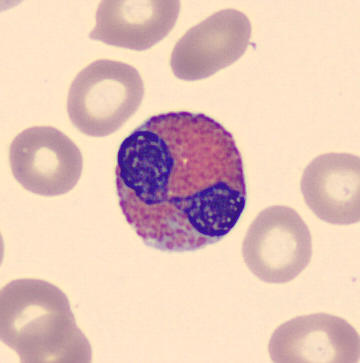 Impression → eosinophilic granulocyte.
Peripheral blood film.